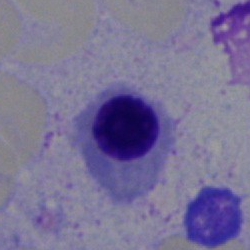
Impression → nucleated red cell.